Bone marrow aspirate smear: 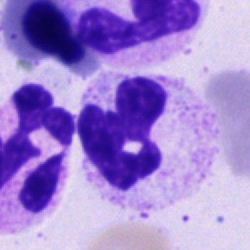{"cell_type": "segmented neutrophil", "lineage": "myeloid"}